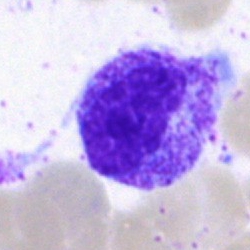

Specimen: bone marrow aspirate smear.
Morphological class: myelocyte.
Lineage: myeloid.